Bone marrow smear · brightfield microscopy, 40× oil immersion:
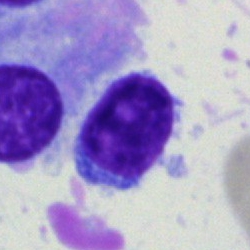
Cell type — lymphocyte.